250×250. May-Grünwald-Giemsa/Pappenheim stain. Bone marrow smear:
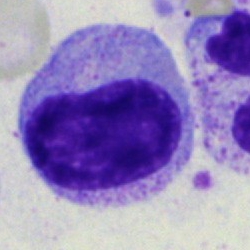

Morphological class — metamyelocyte.